Brightfield microscopy, 40× oil immersion · bone marrow aspirate smear — 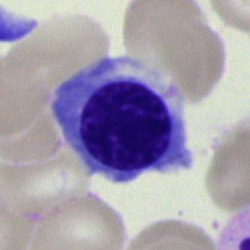

Q: Identify the cell.
A: A normoblast.